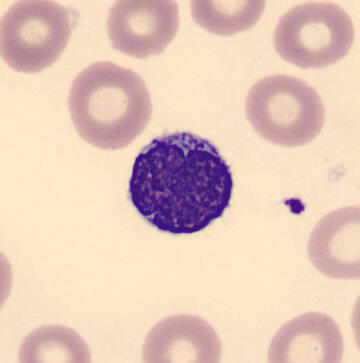Impression → lymphocyte.

Peripheral blood film.